Bone marrow smear. 40× objective, oil immersion.
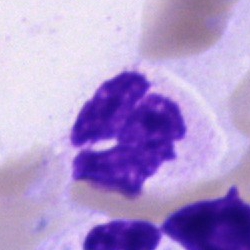 Classification: segmented neutrophil.